Bone marrow smear:
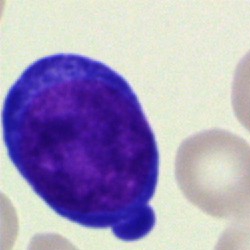
Morphological class = pronormoblast.